Bone marrow smear:
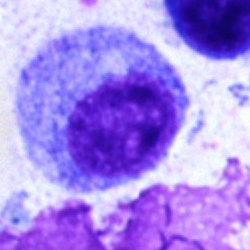
Showing a promyelocyte.